Bone marrow smear; 250×250 px — 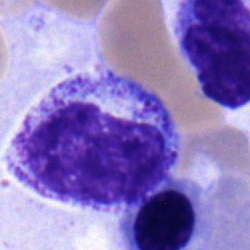 Myelocyte.